Bone marrow smear.
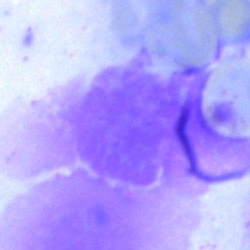
Q: What is shown here?
A: It is an artefact.